Bone marrow smear
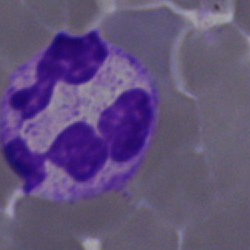Cell type — polymorphonuclear neutrophil.